Bone marrow aspirate smear.
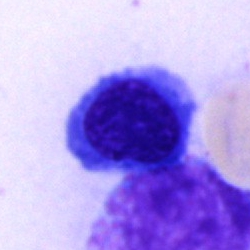Q: What type of cell is this?
A: It is an erythroblast.